Bone marrow aspirate smear: 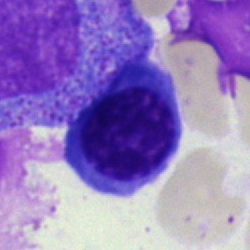 Classification = nucleated red cell.